Bone marrow smear:
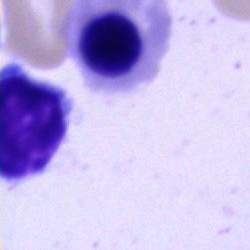Q: What is the morphological classification of this cell?
A: This is a nucleated red blood cell.